Peripheral blood film: 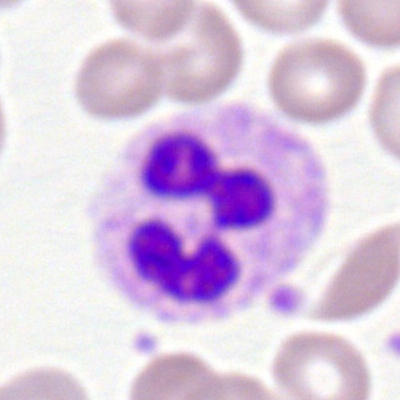Cell — polymorphonuclear neutrophil.